Bone marrow aspirate smear.
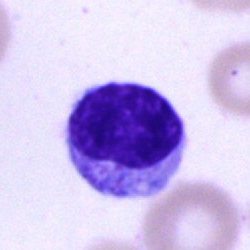
Cell at the center identified as a lymphocyte.